Bone marrow aspirate smear
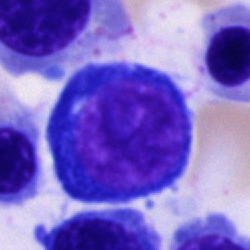
Pronormoblast.